Bone marrow aspirate smear
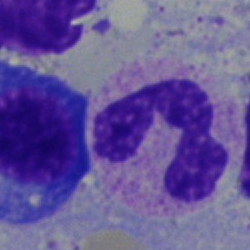 Specimen: bone marrow aspirate smear.
Cell: band neutrophil.
Lineage: myeloid.